Image size 250×250 · bone marrow smear · cell of interest centered in the field — 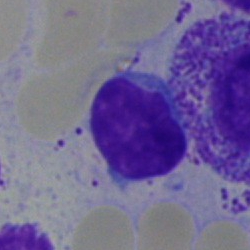Q: What cell is this?
A: This is a lymphocyte.